Bone marrow aspirate smear
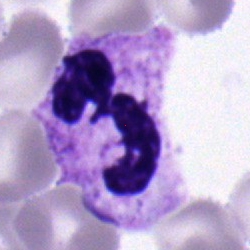 The cell shown is a neutrophil (segmented).